Bone marrow aspirate smear — 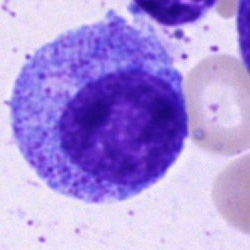

Q: Identify the cell.
A: A promyelocyte.